Bone marrow smear:
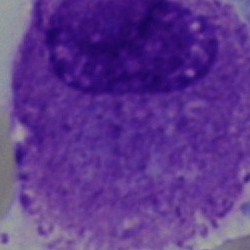
Impression → other cell.